Pappenheim-stained · brightfield, 40× oil-immersion objective · bone marrow aspirate smear:
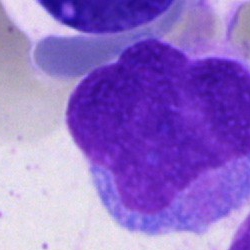 Morphology → artifact.